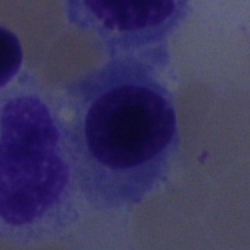
Impression — erythroblast.